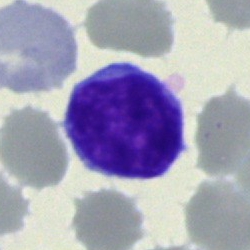

The cell shown is a lymphocyte.